Bone marrow smear · brightfield microscopy, 40× oil immersion.
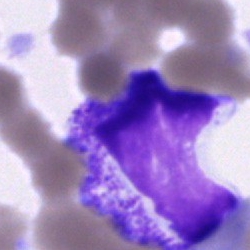

Q: What is shown here?
A: It is an artefact.